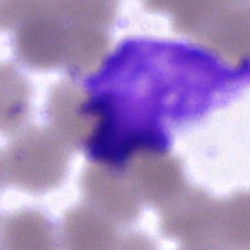 Single-cell crop from a bone marrow smear: artefact.